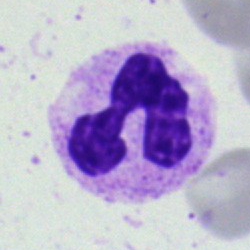
Cell = polymorphonuclear neutrophil.